Cell of interest centered in the field; bone marrow smear: 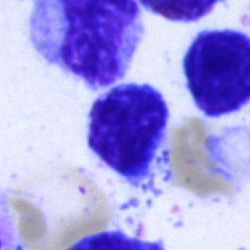 Q: What cell is this?
A: It is a lymphocyte.